May-Grünwald-Giemsa stain · bone marrow smear
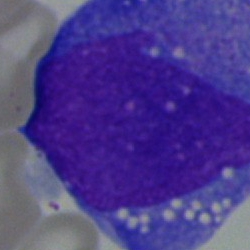
The morphological class is blast.